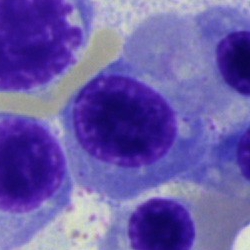The classification is nucleated red blood cell.